Bone marrow aspirate smear. Brightfield, 40× oil-immersion objective.
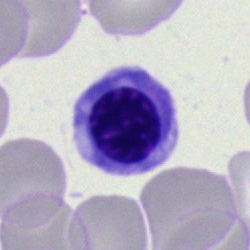

Morphology → normoblast.